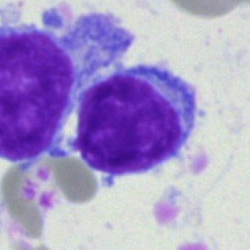

{"cell_type": "lymphocyte", "lineage": "lymphoid"}